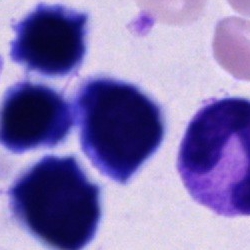

An unidentifiable cell on a bone marrow smear.